Bone marrow aspirate smear · 250×250 — 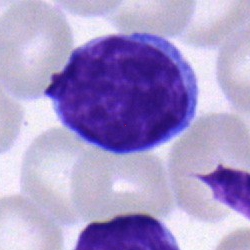 Specimen: bone marrow smear.
Morphological class: lymphocyte.
Lineage: lymphoid.